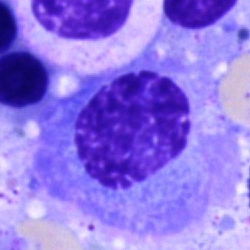 Q: Identify the cell.
A: Plasma cell.